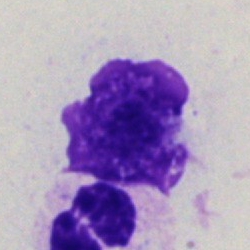Q: What is shown here?
A: Artefact.